Bone marrow smear:
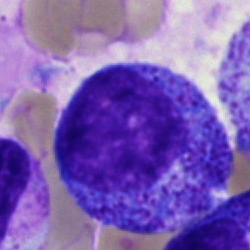The cell type is progranulocyte.